MGG stain. Peripheral blood film — 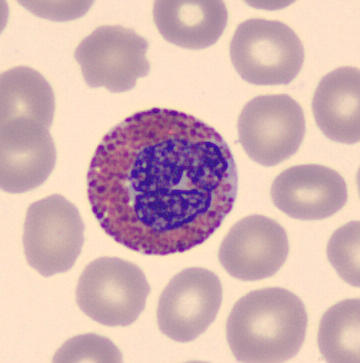
Q: What is this?
A: Eosinophil.